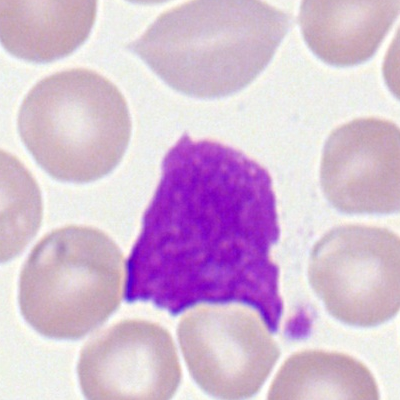 The classification is basket cell.